Bone marrow aspirate smear. Brightfield microscopy, 40× oil immersion: 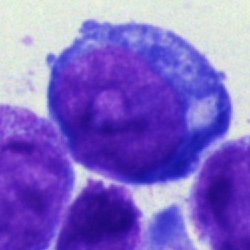
The cell shown is a pronormoblast.